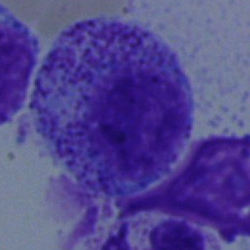

Cell at the center identified as a myelocyte.